Bone marrow smear:
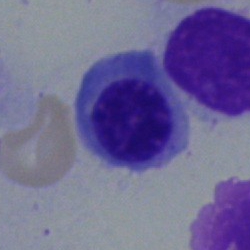 Q: What cell is this?
A: It is a nucleated red cell.